40× oil immersion · bone marrow aspirate smear · 250×250
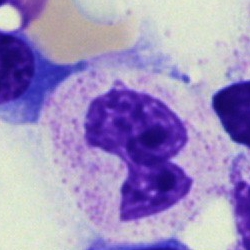Classification = neutrophil (segmented).